Bone marrow aspirate smear
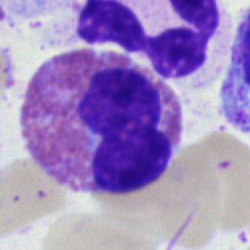An eosinophilic granulocyte.